40× objective, oil immersion. Bone marrow aspirate smear
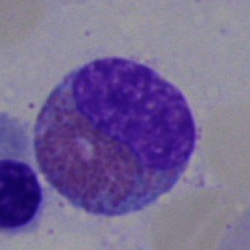 Showing an eosinophil.